Bone marrow smear. MGG-stained:
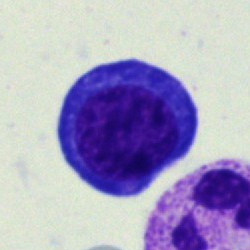 This is a nucleated red blood cell.